Cell of interest centered in the field; peripheral blood film:
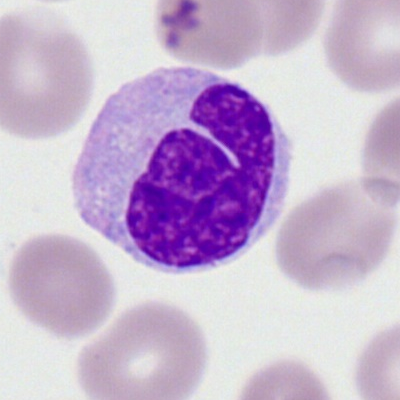 Showing a monocyte.